Peripheral blood smear:
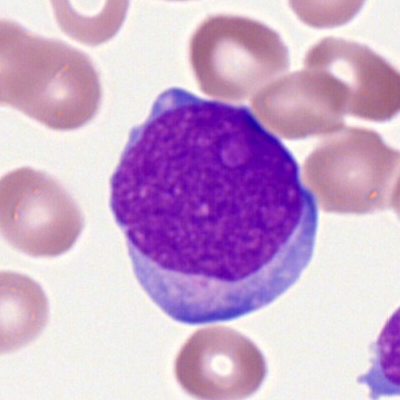Morphological class — myeloid blast.